250 by 250 pixels. 40× oil immersion. Bone marrow smear:
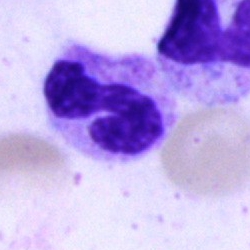Morphology consistent with a neutrophil (segmented).